40× objective, oil immersion; bone marrow aspirate smear; May-Grünwald-Giemsa/Pappenheim stain:
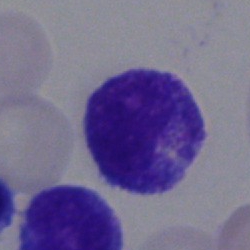
Q: What is shown here?
A: It is a myelocyte.